Cell of interest centered in the field; bone marrow smear; Pappenheim-stained:
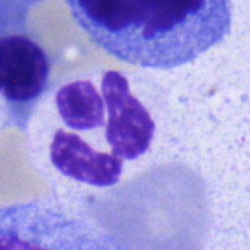
Specimen: bone marrow smear.
Cell type: neutrophil (segmented).
Lineage: myeloid.